Bone marrow smear: 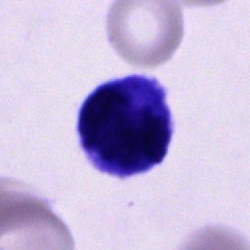
Specimen: bone marrow smear.
Morphological class: unidentifiable cell.